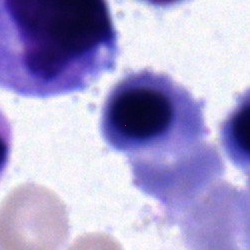

Morphological class: nucleated red cell.